Bone marrow smear
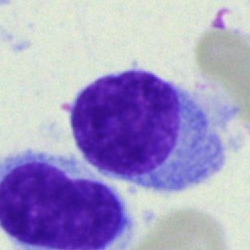

Specimen: bone marrow aspirate smear.
Cell type: hairy cell.
Lineage: lymphoid.